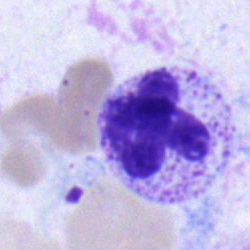
Morphological class: polymorphonuclear neutrophil.